Bone marrow aspirate smear
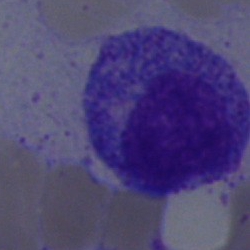 Cell at the center identified as a progranulocyte.